May-Grünwald-Giemsa/Pappenheim stain. Bone marrow aspirate smear.
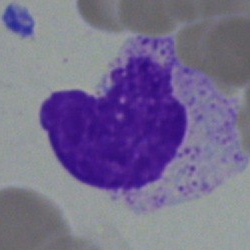Q: What is shown here?
A: It is an artefact.